Field centered on one cell · bone marrow aspirate smear
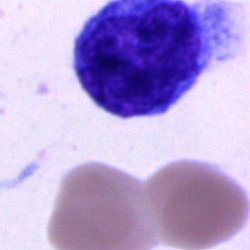Q: What is the morphological classification of this cell?
A: Blast.